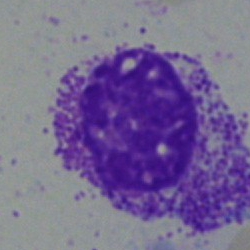

Cell type: myelocyte.